Bone marrow aspirate smear: 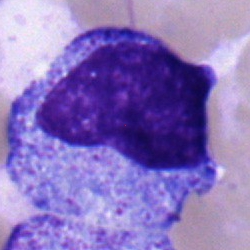
Q: What cell is this?
A: A metamyelocyte.